Bone marrow smear. Field centered on one cell — 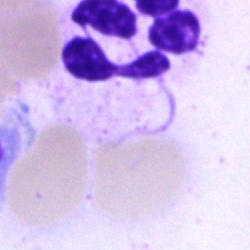 Q: What type of cell is this?
A: A polymorphonuclear neutrophil.